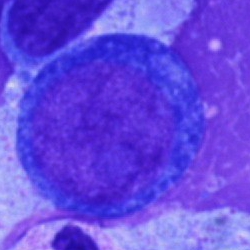Morphological class: blast cell.